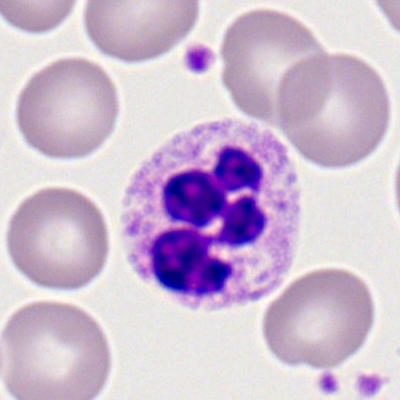 Q: What cell is this?
A: A polymorphonuclear neutrophil.